Pappenheim-stained. Bone marrow smear: 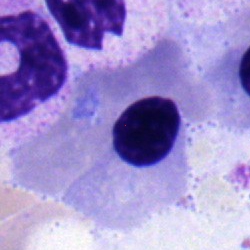
Specimen: bone marrow smear.
Cell: nucleated red cell.